Bone marrow aspirate smear · May-Grünwald-Giemsa stain · cell of interest centered in the field: 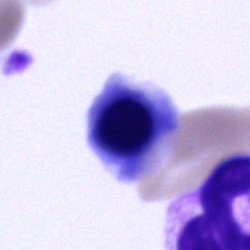

Morphology consistent with an unidentifiable cell.